Bone marrow aspirate smear — 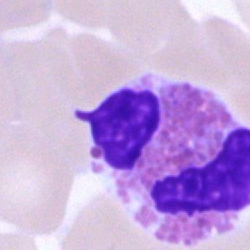 Specimen: bone marrow smear.
Classification: eosinophil.
Lineage: myeloid.